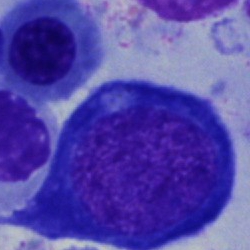
Morphology consistent with a nucleated red cell.